May-Grünwald-Giemsa stain · bone marrow smear: 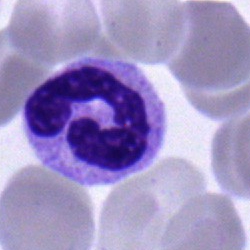Polymorphonuclear neutrophil.